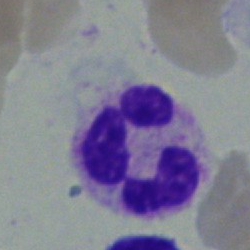Morphological class: neutrophil (segmented).